Bone marrow aspirate smear. 250×250. Cell of interest centered in the field: 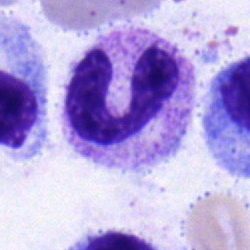

Cell type: myelocyte.